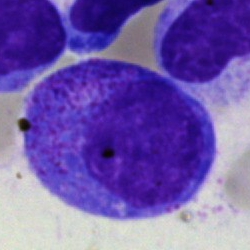 Q: Identify the cell.
A: This is a progranulocyte.